Bone marrow aspirate smear
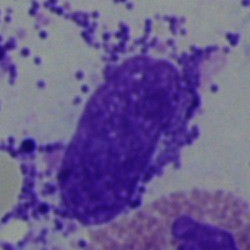
Other cell.